Bone marrow smear. May-Grünwald-Giemsa stain:
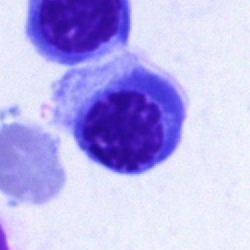
Nucleated red cell.